Bone marrow smear
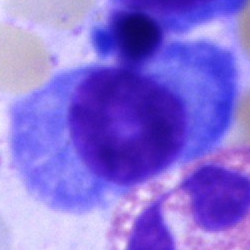

Cell = plasma cell.